Bone marrow smear. Single-cell crop. May-Grünwald-Giemsa stain.
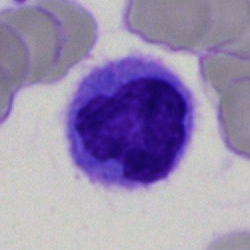
Morphology → monocyte.